250×250 px. Bone marrow aspirate smear.
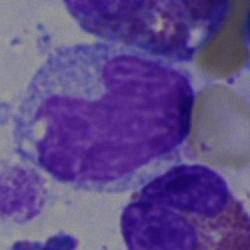Q: Which cell type is shown here?
A: This is a monocyte.